Brightfield, 40× oil-immersion objective. Bone marrow smear. Cell of interest centered in the field: 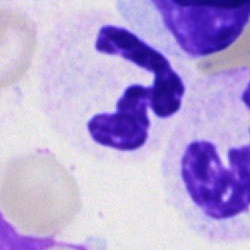 Morphology consistent with a neutrophil (segmented).